Brightfield microscopy, 40× oil immersion · bone marrow smear — 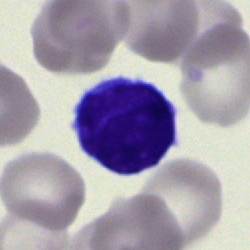Showing a lymphocyte.